Bone marrow smear · 250×250 px · brightfield microscopy, 40× oil immersion: 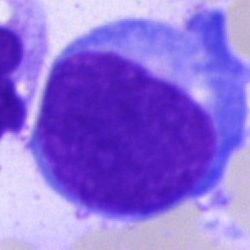

Q: What is shown here?
A: It is a blast cell.